Bone marrow aspirate smear · 250 by 250 pixels.
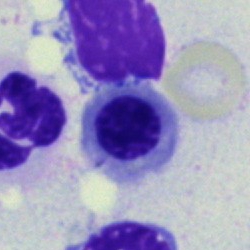

Impression → erythroblast.